Bone marrow aspirate smear:
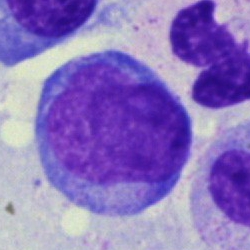Classification = blast.